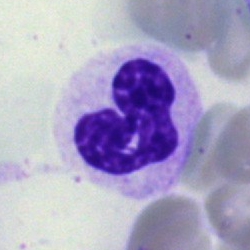A polymorphonuclear neutrophil on a bone marrow smear.